Bone marrow smear:
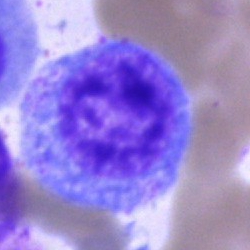
Morphological class: promyelocyte.